250×250. May-Grünwald-Giemsa/Pappenheim stain. Bone marrow smear
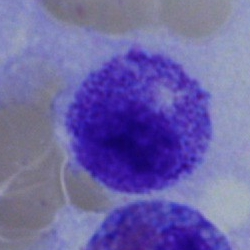Cell at the center identified as a myelocyte.